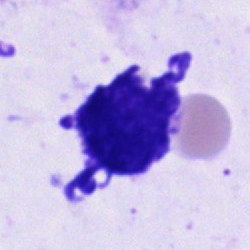
Morphology → artefact.